Bone marrow smear: 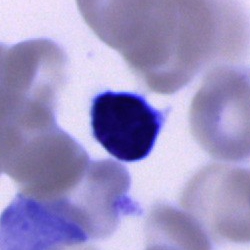This is a lymphocyte.